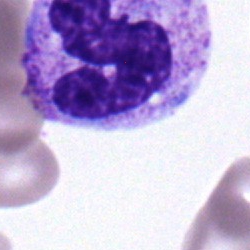

A neutrophil (segmented).